Bone marrow smear. 40× oil immersion: 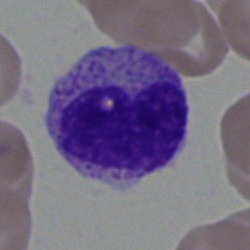 Impression → metamyelocyte.